MGG-stained. 40× oil immersion. Bone marrow smear: 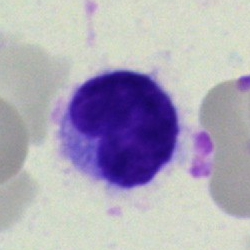 Classification — hairy cell.